Bone marrow smear: 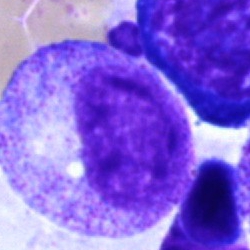Specimen: bone marrow smear.
Morphological class: progranulocyte.